Bone marrow aspirate smear — 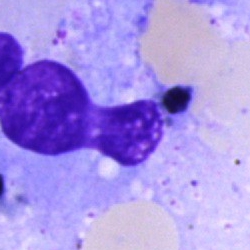
Morphological class — artifact.